Bone marrow smear
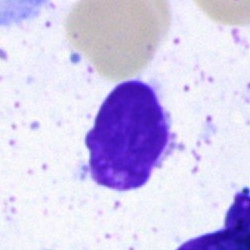
Morphological class: lymphocyte.